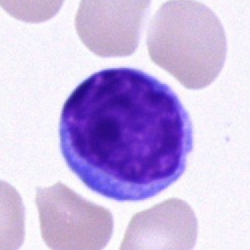Showing a lymphocyte.